Bone marrow smear; MGG-stained; 250×250 px: 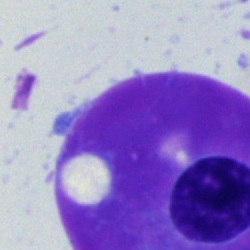Morphology — plasmacyte.